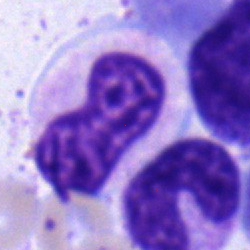

Q: Which cell type is shown here?
A: Band-form neutrophil.